Bone marrow aspirate smear. 250×250:
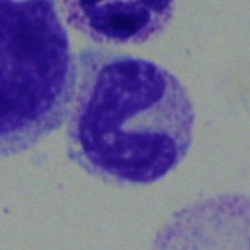
Cell type: neutrophil (band).